Cropped around one cell; bone marrow smear; May-Grünwald-Giemsa/Pappenheim stain — 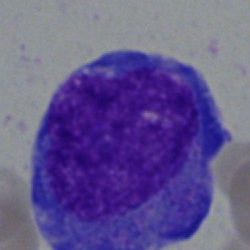
Q: What is the morphological classification of this cell?
A: This is a blast.